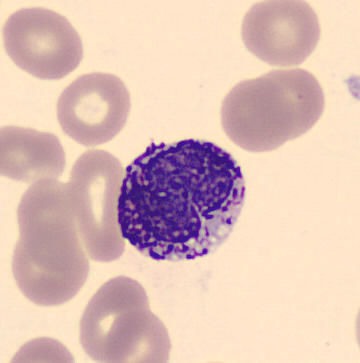 Morphology consistent with a basophilic granulocyte. Peripheral blood film.